Bone marrow aspirate smear.
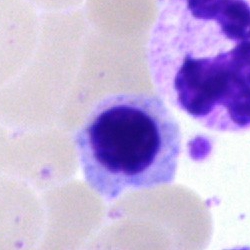Q: What cell is this?
A: A nucleated red cell.